Bone marrow smear: 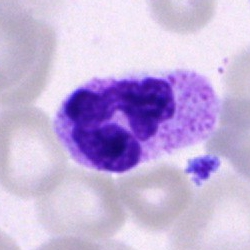 Specimen: bone marrow smear.
Cell: neutrophil (segmented).
Lineage: myeloid.